Cell of interest centered in the field · bone marrow aspirate smear — 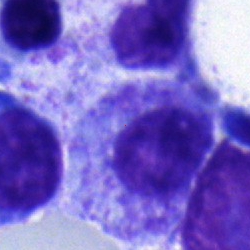
Cell — myelocyte.